Bone marrow aspirate smear. 250×250 px
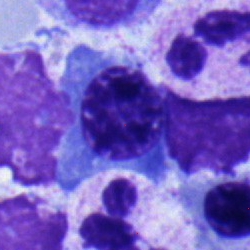The cell shown is a normoblast.